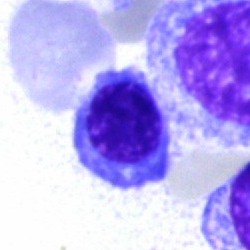Morphological class = nucleated red cell.